Bone marrow aspirate smear:
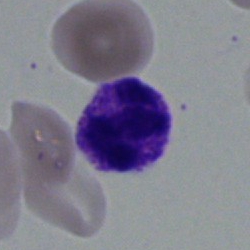The cell type is neutrophil (segmented).